Bone marrow aspirate smear:
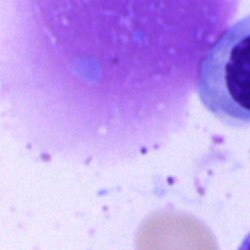Morphological class: artefact.